Single-cell crop; 250×250 px; bone marrow aspirate smear: 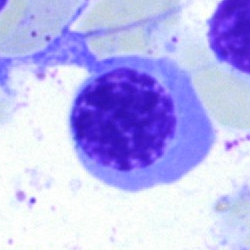

This is an erythroblast.